May-Grünwald-Giemsa/Pappenheim stain; bone marrow smear.
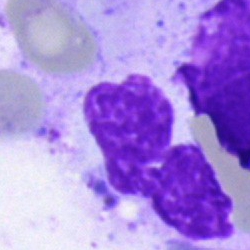 {"cell_type": "artefact"}